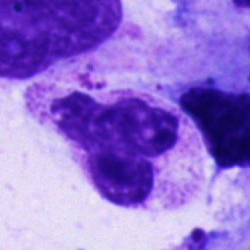 Specimen: bone marrow aspirate smear.
Morphological class: polymorphonuclear neutrophil.
Lineage: myeloid.